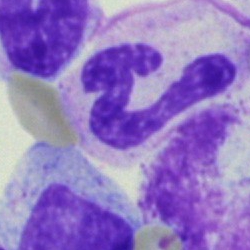
Cell — polymorphonuclear neutrophil.